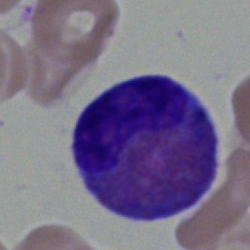The cell is eosinophilic granulocyte.